Bone marrow aspirate smear:
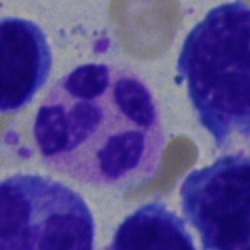Impression → segmented neutrophil.